Single-cell crop. May-Grünwald-Giemsa/Pappenheim stain. Bone marrow smear: 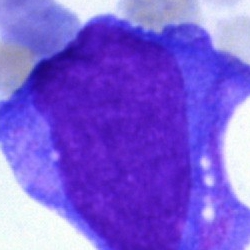

Q: What is shown here?
A: This is a blast.